Image size 250×250. Cropped around one cell. Bone marrow aspirate smear.
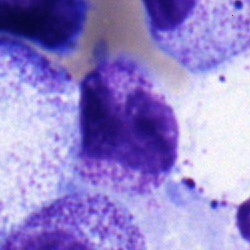

This is a neutrophil (band).